400×400 px; peripheral blood smear; brightfield, 100× oil-immersion objective.
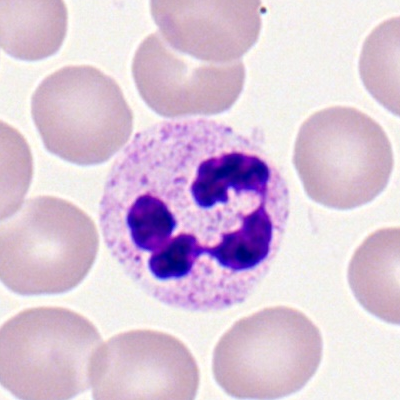
Morphology → segmented neutrophil.